Bone marrow smear. Image size 250×250
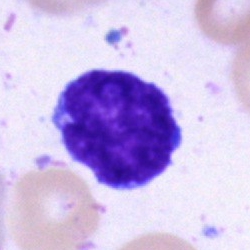

Morphology → lymphocyte.